Peripheral blood smear · 400 by 400 pixels: 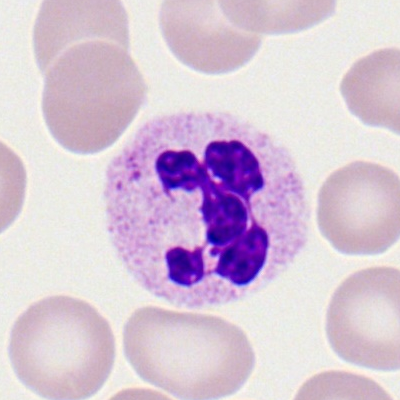Cell type — polymorphonuclear neutrophil.